Bone marrow smear:
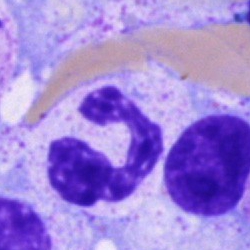
Cell: neutrophil (segmented).